Bone marrow smear
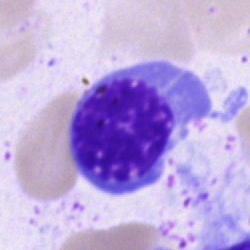Showing a nucleated red cell.